Bone marrow aspirate smear — 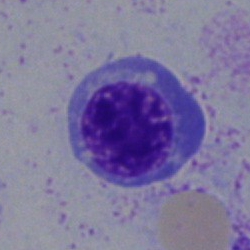

Q: What type of cell is this?
A: It is an erythroblast.